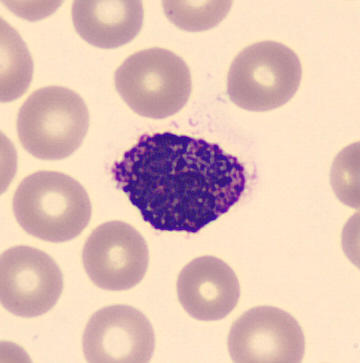Impression → basophil. Peripheral blood film.